MGG-stained · 250×250 px · bone marrow smear
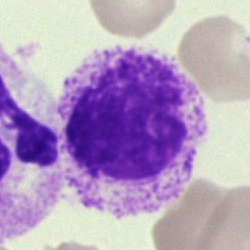
An unidentifiable cell.